Bone marrow smear — 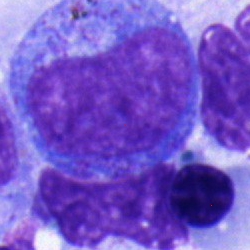Classification: progranulocyte.